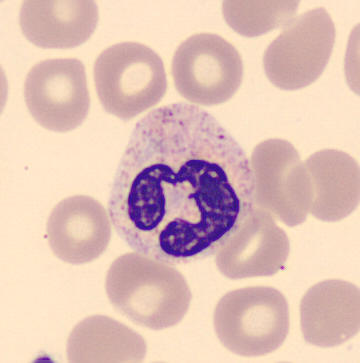

Q: What type of cell is this?
A: This is a segmented neutrophil.
Peripheral blood film.